Bone marrow smear. 250 by 250 pixels. Brightfield microscopy, 40× oil immersion — 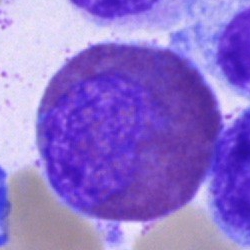
Eosinophil.